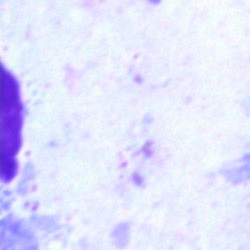Q: What is shown here?
A: It is an artifact.